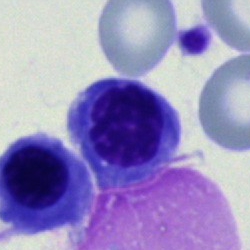
Q: Which cell type is shown here?
A: It is a nucleated red blood cell.